Bone marrow aspirate smear: 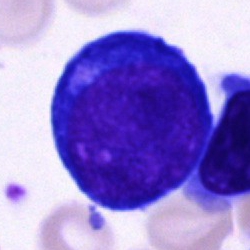

Showing a proerythroblast.